Bone marrow aspirate smear. Cropped around one cell. 250×250 px: 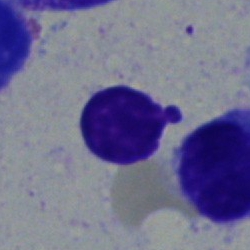The cell is lymphocyte.